Bone marrow aspirate smear
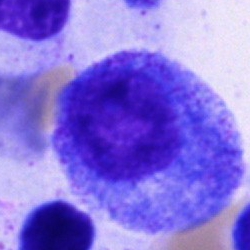
Promyelocyte.